Bone marrow aspirate smear: 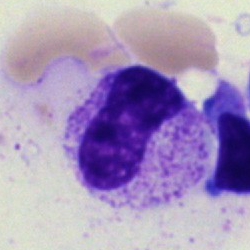
Impression → neutrophil (band).